Bone marrow smear. Field centered on one cell:
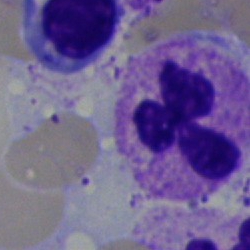The cell shown is a polymorphonuclear neutrophil.